Image size 250×250. Bone marrow aspirate smear
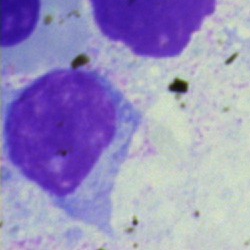A lymphocyte.